400×400 px; peripheral blood smear; Romanowsky-type stain:
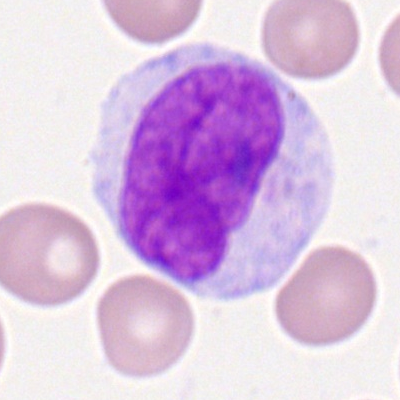
{"cell_type": "monocyte"}